Peripheral blood film; M8 digital microscope (Precipoint), 100× oil immersion; Romanowsky-type stain — 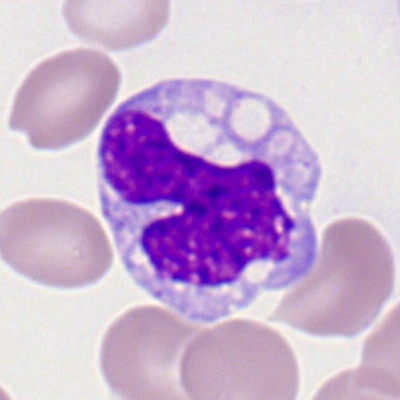 Impression — monocyte.